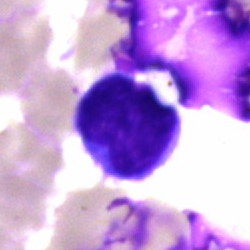Q: What type of cell is this?
A: It is a plasmacyte.